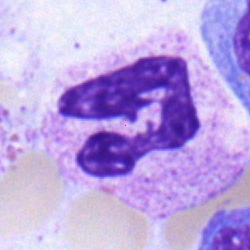

Specimen: bone marrow smear.
Cell: polymorphonuclear neutrophil.